May-Grünwald-Giemsa stain. 250×250. Bone marrow aspirate smear.
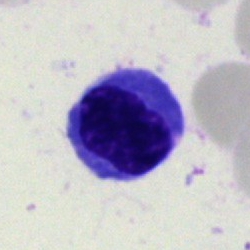
Cell type = nucleated red blood cell.